Bone marrow smear — 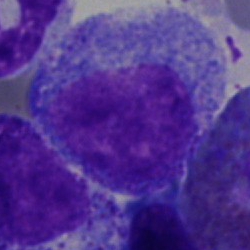 {"cell_type": "promyelocyte", "lineage": "myeloid"}